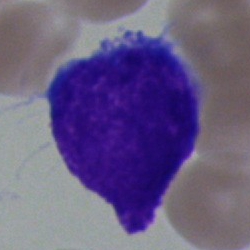

Q: What is shown here?
A: Blast.